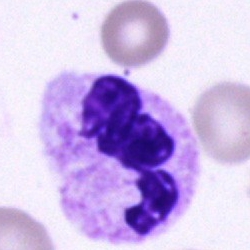
A segmented neutrophil on a bone marrow smear.